Single-cell crop · bone marrow smear:
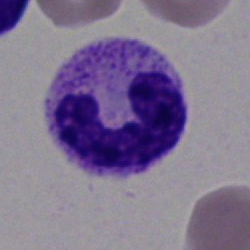Q: Identify the cell.
A: It is a band neutrophil.